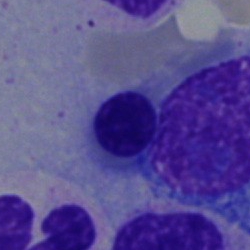Bone marrow aspirate smear, cell at the center — erythroblast.